Bone marrow smear.
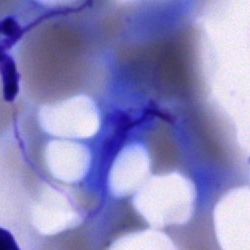 Impression — artefact.